Bone marrow aspirate smear.
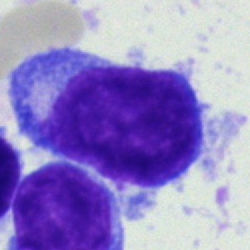
Q: Which cell type is shown here?
A: A plasma cell.